Bone marrow smear
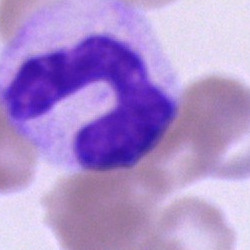
Q: What cell is this?
A: It is a stab cell.